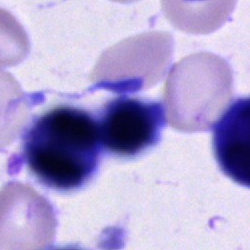 Classification = unidentifiable cell.